Peripheral blood smear.
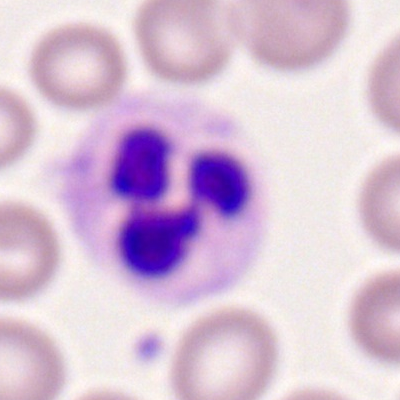
This is a neutrophil (segmented).